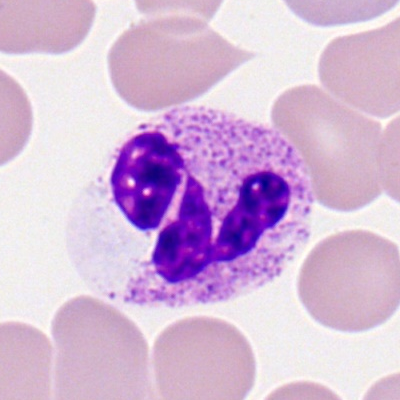 Q: What cell is this?
A: Segmented neutrophil.